Bone marrow smear
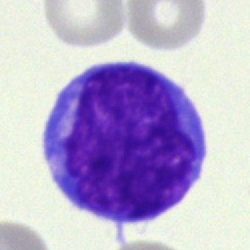
Cell type = blast.